Bone marrow smear:
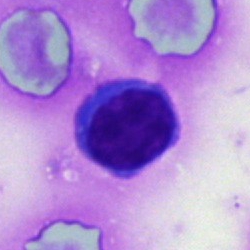
A lymphocyte.